Bone marrow smear — 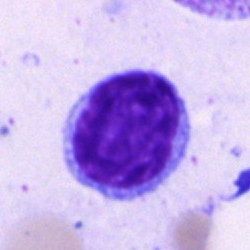The classification is lymphocyte.